Bone marrow smear.
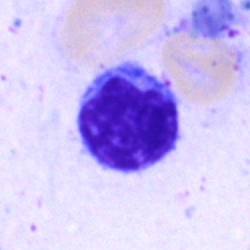Cell type — lymphocyte.